Peripheral blood smear. Image size 400×400. 100× oil immersion: 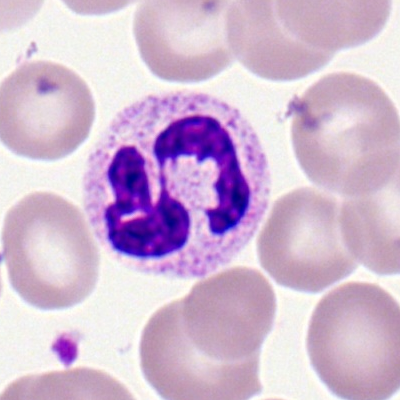Q: What cell is this?
A: A polymorphonuclear neutrophil.